Bone marrow smear · 40× oil immersion.
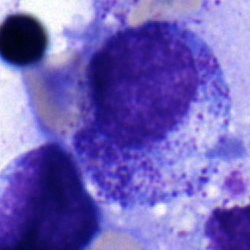 Morphology → progranulocyte.